Brightfield microscopy, 40× oil immersion · bone marrow aspirate smear: 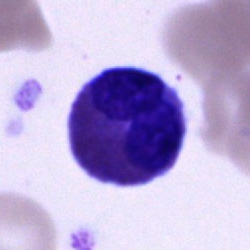 Cell type: eosinophil.